Bone marrow smear
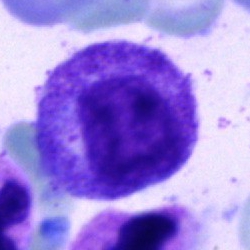Q: Identify the cell.
A: This is a promyelocyte.